Single-cell crop; bone marrow smear
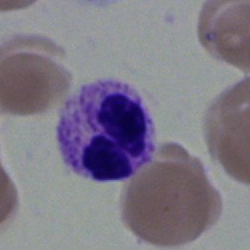
Cell: segmented neutrophil.